Bone marrow aspirate smear
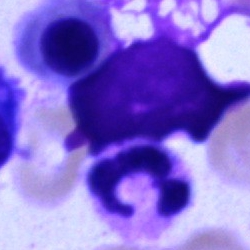
Q: What cell is this?
A: A polymorphonuclear neutrophil.